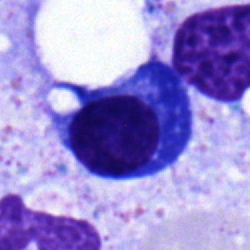 Q: What cell is this?
A: A plasma cell.